Bone marrow aspirate smear — 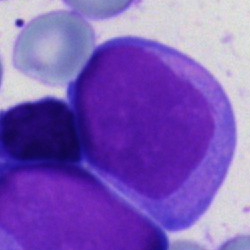

Q: What is shown here?
A: It is a blast.